Bone marrow smear:
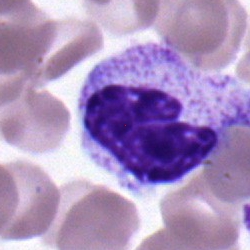 Morphology — band neutrophil.